May-Grünwald-Giemsa stain; bone marrow aspirate smear:
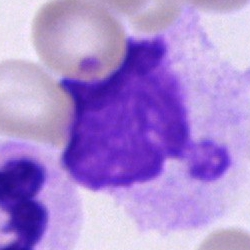
Classification — unidentifiable cell.